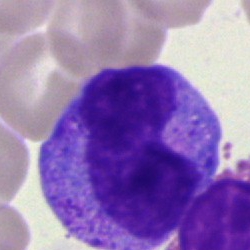 Morphology → metamyelocyte.